Bone marrow aspirate smear:
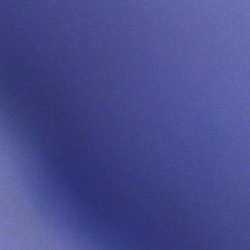 Q: What is shown here?
A: An artefact.